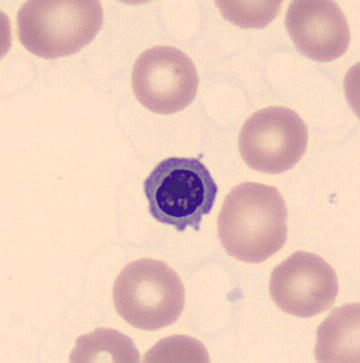
Nucleated red blood cell.
Image: Peripheral blood film. Image size 360×363. May-Grünwald-Giemsa-stained.